Bone marrow smear — 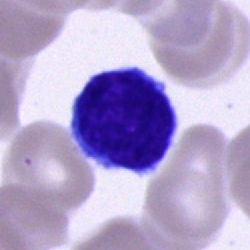
This is a lymphocyte.